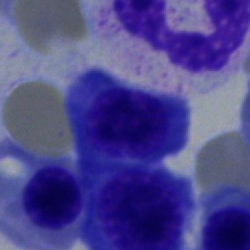

Cell — normoblast.